Bone marrow smear
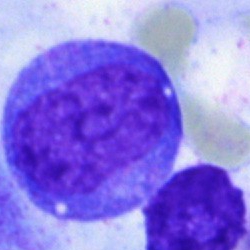

Cell: progranulocyte.